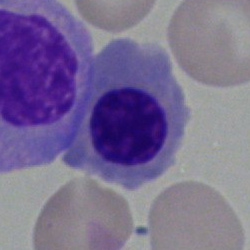 Classification: normoblast.